Bone marrow aspirate smear
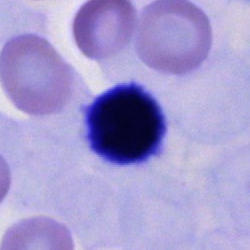An unidentifiable cell.